40× objective, oil immersion · 250×250 · bone marrow aspirate smear — 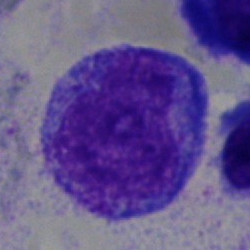
Morphology consistent with a progranulocyte.